MGG-stained; cell of interest centered in the field; bone marrow aspirate smear:
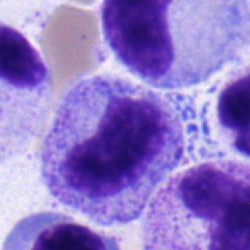Q: What type of cell is this?
A: This is a metamyelocyte.